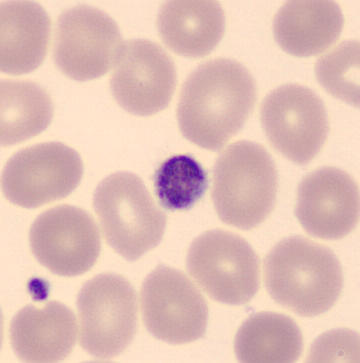

A thrombocyte.

Peripheral blood film.